Bone marrow aspirate smear · brightfield, 40× oil-immersion objective — 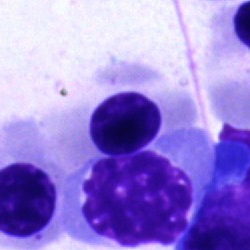Specimen: bone marrow aspirate smear.
Morphological class: normoblast.